Bone marrow smear.
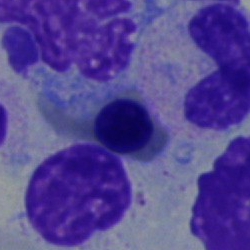Q: What is the morphological classification of this cell?
A: This is a nucleated red blood cell.